Bone marrow smear. Pappenheim-stained. 40× objective, oil immersion: 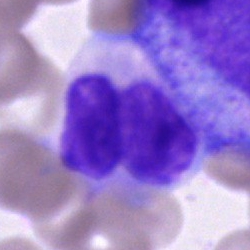 Specimen: bone marrow aspirate smear.
Classification: unidentifiable cell.